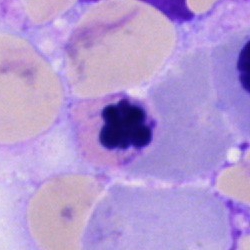
Morphology → artefact.